Bone marrow aspirate smear.
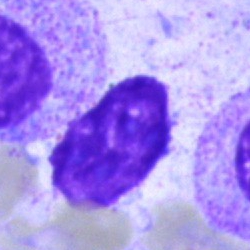
Classification: artefact.